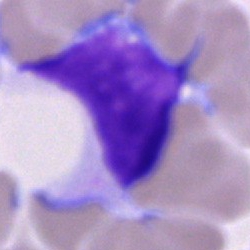

The cell is lymphocyte.